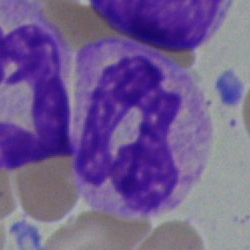
Cell: polymorphonuclear neutrophil.